May-Grünwald-Giemsa stain · single-cell crop · bone marrow aspirate smear
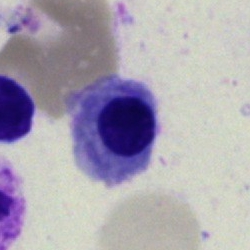Q: What type of cell is this?
A: This is a normoblast.